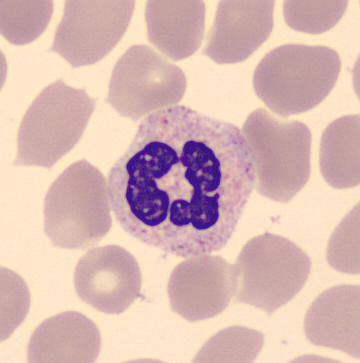
Morphological class = segmented neutrophil.